250×250 px · cropped around one cell · bone marrow aspirate smear
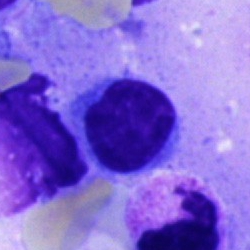Morphology → lymphocyte.